Bone marrow aspirate smear:
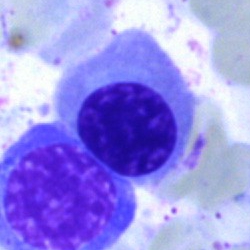 Q: Which cell type is shown here?
A: Nucleated red cell.